Bone marrow smear. May-Grünwald-Giemsa stain:
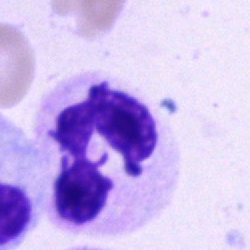 Specimen: bone marrow aspirate smear.
Cell type: polymorphonuclear neutrophil.
Lineage: myeloid.